Bone marrow aspirate smear.
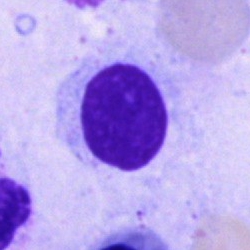Classification = artefact.